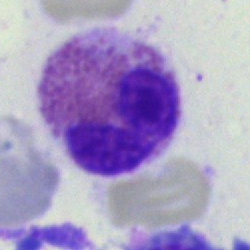
{"cell_type": "eosinophilic granulocyte"}